Bone marrow smear — 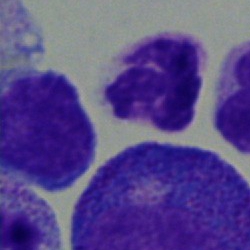{"cell_type": "polymorphonuclear neutrophil"}